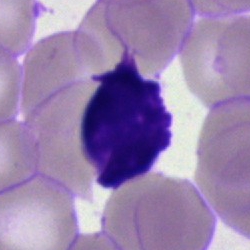Showing an artifact.